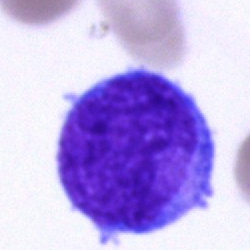
Classification: blast.